Bone marrow smear. Single-cell crop. Brightfield, 40× oil-immersion objective:
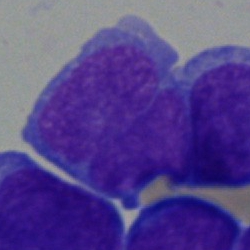

Showing a blast cell.